Bone marrow smear. Single-cell crop.
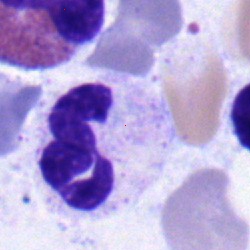

{"cell_type": "neutrophil (band)", "lineage": "myeloid"}